MGG-stained; bone marrow aspirate smear: 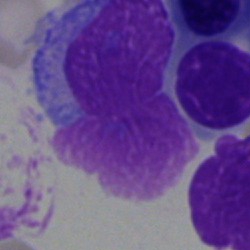Cell at the center identified as an artefact.